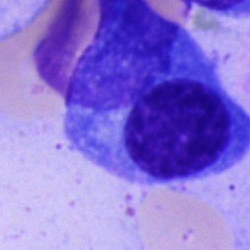 Cell type — plasmacyte.